Bone marrow smear:
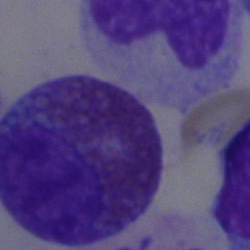 Morphology consistent with an eosinophil.